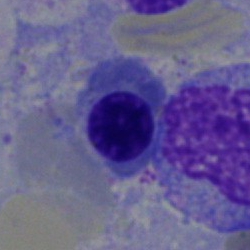
Morphology — erythroblast.